Bone marrow smear. MGG-stained: 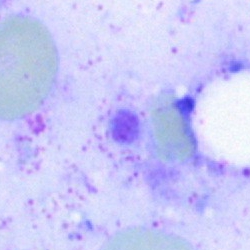The cell type is artifact.